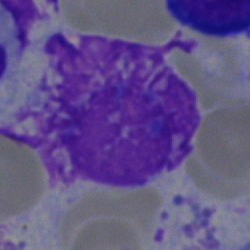
Impression → artefact.